Bone marrow aspirate smear · Pappenheim-stained: 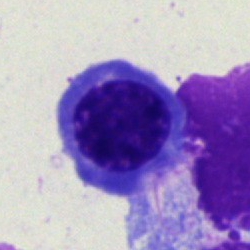
Specimen: bone marrow smear.
Cell type: nucleated red blood cell.